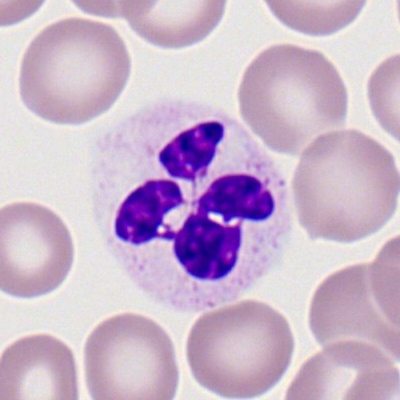

Specimen: peripheral blood film.
Cell type: polymorphonuclear neutrophil.
Lineage: myeloid.